May-Grünwald-Giemsa/Pappenheim stain · 250×250 px · bone marrow aspirate smear — 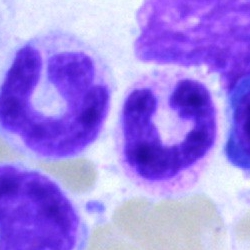
A segmented neutrophil.